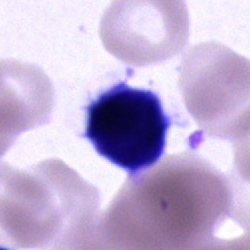Q: Which cell type is shown here?
A: It is an unidentifiable cell.